Peripheral blood film
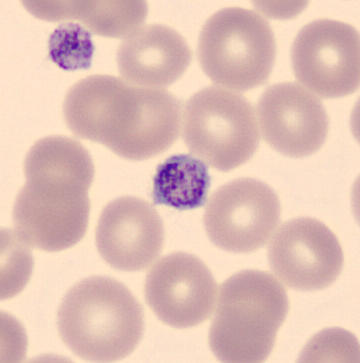

Q: What is this?
A: It is a platelet.